Romanowsky-type stain · peripheral blood film
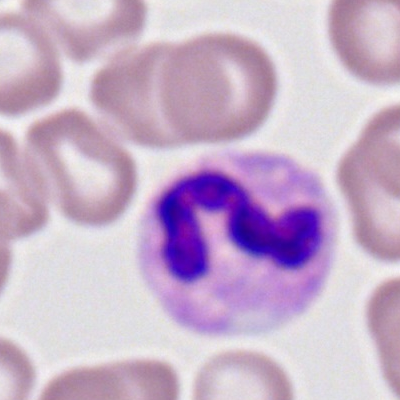

Morphology — neutrophil (segmented).